Bone marrow smear
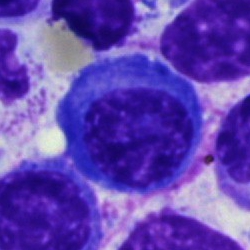

Plasmacyte.